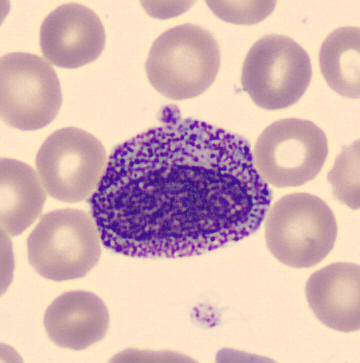Q: Identify the cell.
A: A promyelocyte. Preparation: Peripheral blood smear.